Bone marrow aspirate smear:
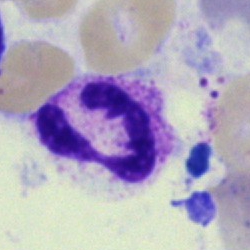Impression — polymorphonuclear neutrophil.